Bone marrow smear; Pappenheim-stained:
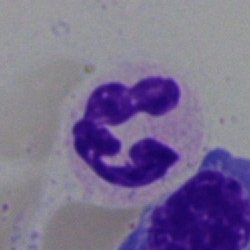
Morphological class: segmented neutrophil.